Image size 250×250; bone marrow smear: 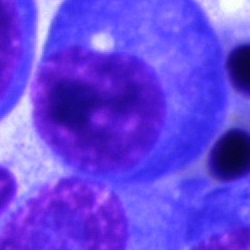

Morphology consistent with a plasma cell.